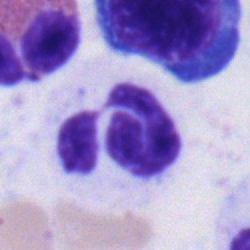
Q: What is shown here?
A: This is a polymorphonuclear neutrophil.